Single-cell crop · bone marrow aspirate smear — 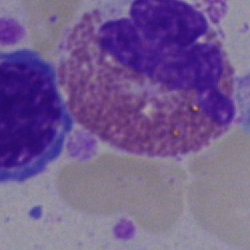

Q: What cell is this?
A: It is an eosinophil.